Peripheral blood film.
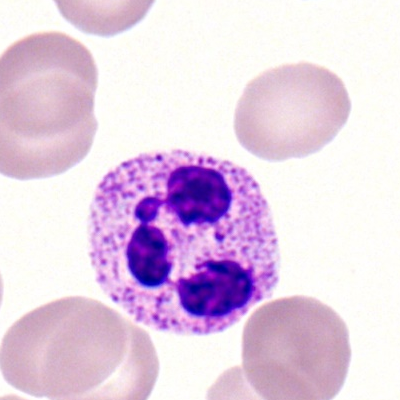Specimen: peripheral blood film.
Morphological class: neutrophil (segmented).
Lineage: myeloid.